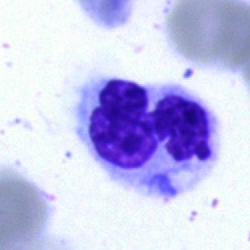Specimen: bone marrow aspirate smear.
Cell: neutrophil (segmented).